Peripheral blood smear.
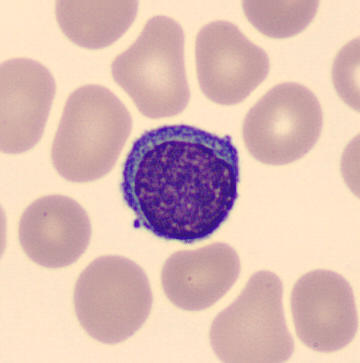Q: What cell is this?
A: This is a lymphocyte.